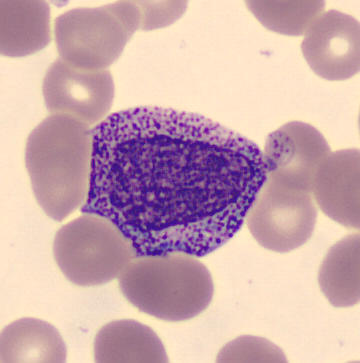

Cell type — progranulocyte.